Bone marrow smear:
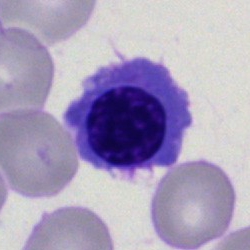

Showing an erythroblast.